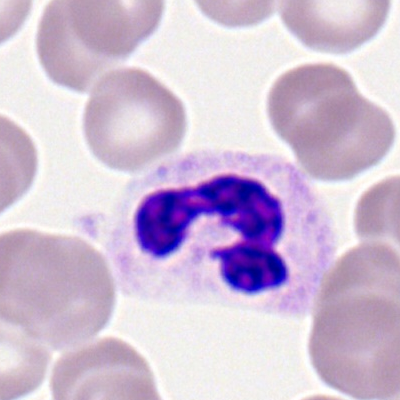

Cell type = polymorphonuclear neutrophil.